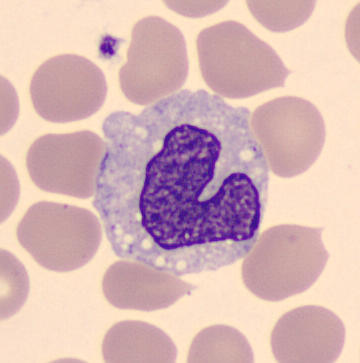
Morphological class: monocyte.
Acquisition: 360×363; May-Grünwald-Giemsa-stained; peripheral blood smear.